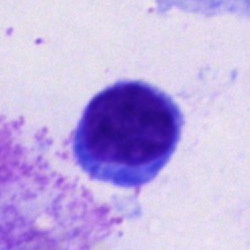 Classification — lymphocyte.